Pappenheim-stained · bone marrow aspirate smear.
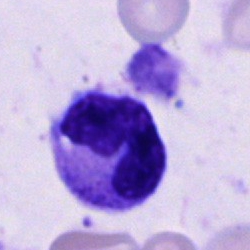

The cell shown is an artifact.